MGG-stained. Bone marrow aspirate smear. Image size 250×250 — 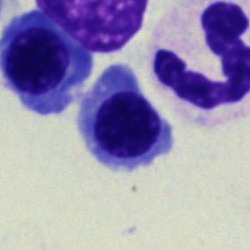
Q: What is the morphological classification of this cell?
A: Nucleated red cell.